40× objective, oil immersion · bone marrow smear · 250×250 — 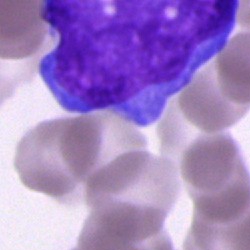

Cell: blast cell.